Pappenheim-stained; field centered on one cell; bone marrow smear.
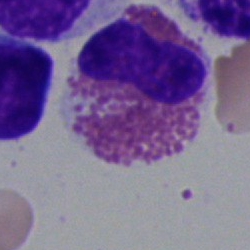
Classification = eosinophilic granulocyte.